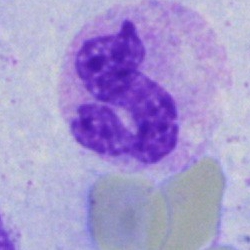Q: What cell is this?
A: Segmented neutrophil.